Bone marrow smear · 250×250 px: 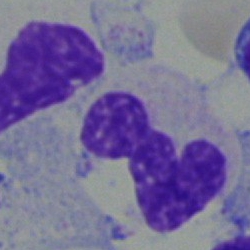

Impression — polymorphonuclear neutrophil.